Bone marrow smear: 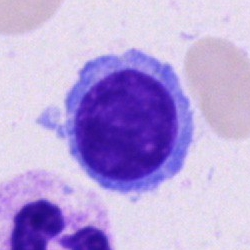 A plasmacyte.